Bone marrow aspirate smear — 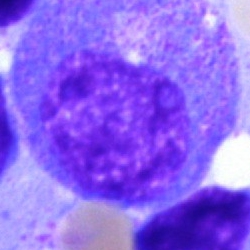 The cell type is promyelocyte.